Brightfield, 40× oil-immersion objective; bone marrow smear — 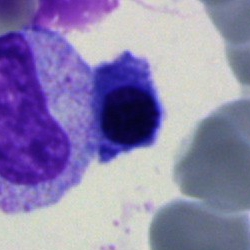 Erythroblast.